Bone marrow aspirate smear — 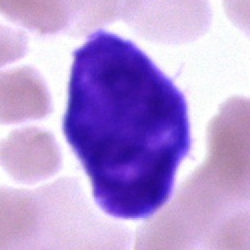A blast cell.